Bone marrow smear. May-Grünwald-Giemsa stain.
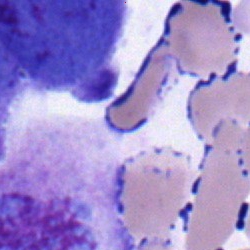 Q: Identify the cell.
A: Blast.